Bone marrow aspirate smear — 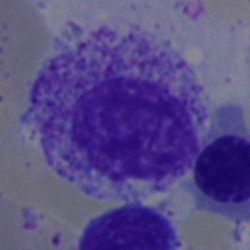Q: Identify the cell.
A: It is a myelocyte.